40× objective, oil immersion · image size 250×250 · bone marrow aspirate smear
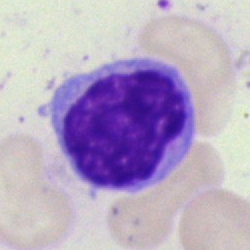

Showing a lymphocyte.